Bone marrow smear:
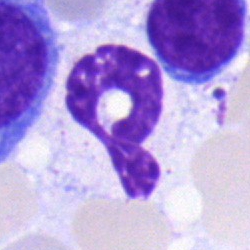A neutrophil (segmented).